Field centered on one cell · bone marrow aspirate smear:
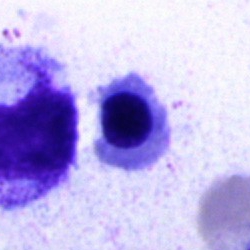 Morphology consistent with a nucleated red blood cell.